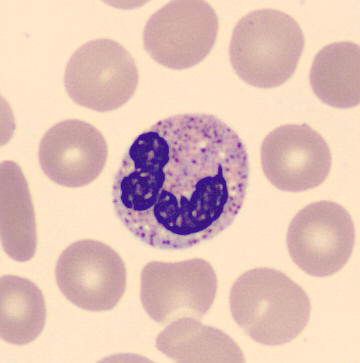

{"cell_type": "polymorphonuclear neutrophil"}